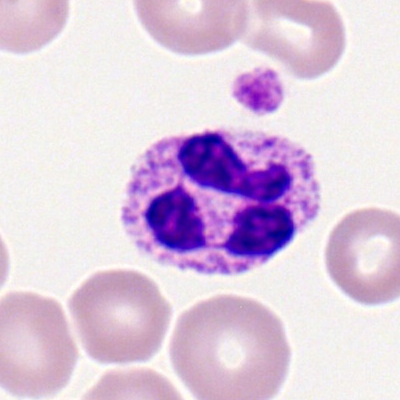Morphology — neutrophil (segmented).